250 by 250 pixels · bone marrow aspirate smear.
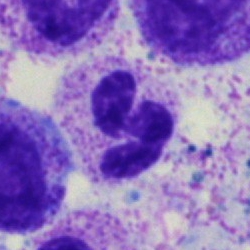
The cell shown is a segmented neutrophil.